Bone marrow aspirate smear
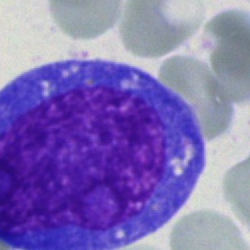
Q: What type of cell is this?
A: A blast.